Bone marrow aspirate smear: 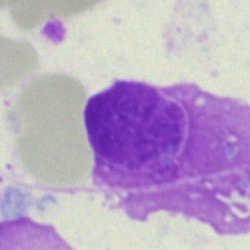Cell at the center identified as an artefact.